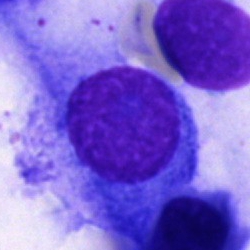Single-cell crop from a bone marrow smear: plasma cell.